Bone marrow aspirate smear.
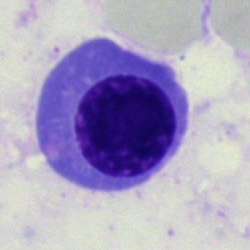
Morphology consistent with a normoblast.